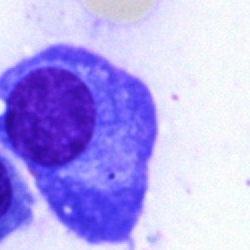

Q: What is the morphological classification of this cell?
A: Plasmacyte.